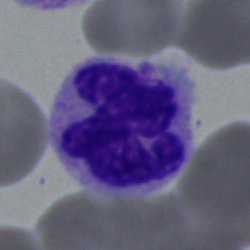
Showing a monocyte.